Cropped around one cell; 40× oil immersion; bone marrow aspirate smear — 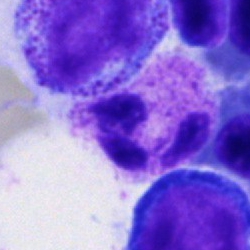

Polymorphonuclear neutrophil.